Bone marrow smear; 250×250; MGG-stained: 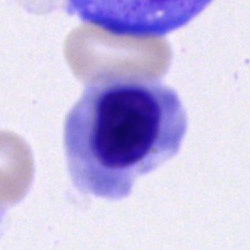 Morphology — normoblast.